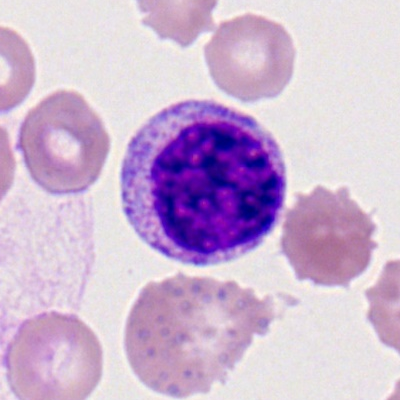The cell is myelocyte.